250×250 · bone marrow aspirate smear · May-Grünwald-Giemsa stain.
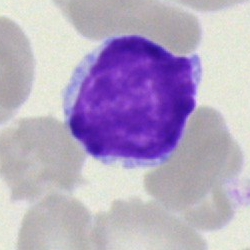 A lymphocyte.